M8 digital microscope (Precipoint), 100× oil immersion · peripheral blood film
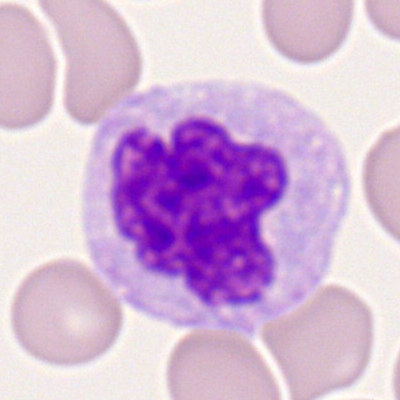 {"cell_type": "monocyte", "lineage": "myeloid"}